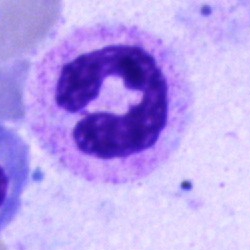Single-cell crop from a bone marrow smear: polymorphonuclear neutrophil.